Romanowsky stain · brightfield, 100× oil-immersion objective · peripheral blood film: 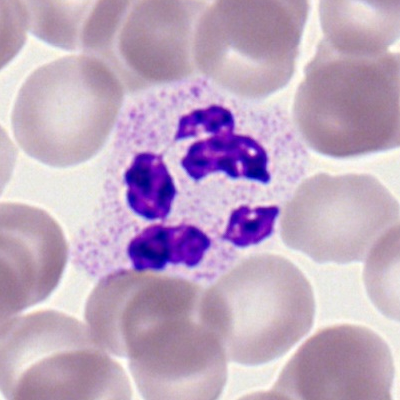
Showing a segmented neutrophil.